Bone marrow aspirate smear · cropped around one cell · May-Grünwald-Giemsa stain:
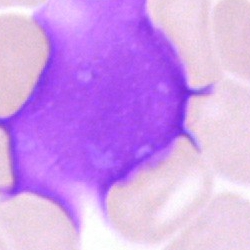

Classification — artifact.